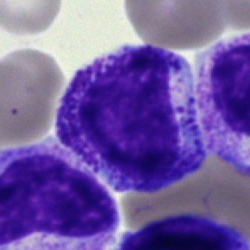

Specimen: bone marrow smear.
Classification: myelocyte.